Peripheral blood smear.
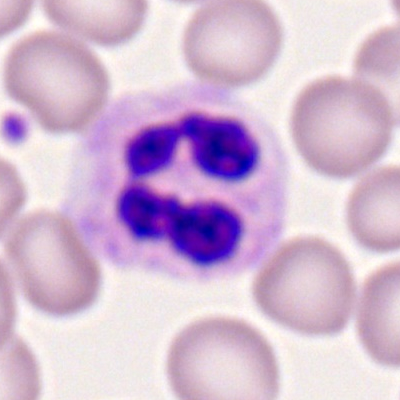

Cell type: segmented neutrophil.